Bone marrow aspirate smear: 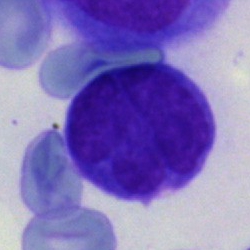 Cell — blast cell.